May-Grünwald-Giemsa stain. Bone marrow smear — 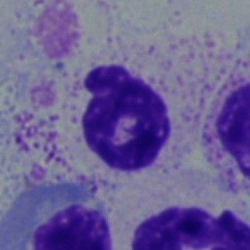 Q: What is shown here?
A: Segmented neutrophil.